Bone marrow smear
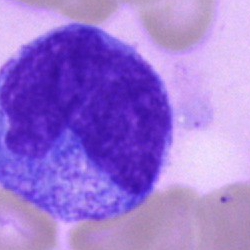 Progranulocyte.